Field centered on one cell; peripheral blood smear; Romanowsky-type stain
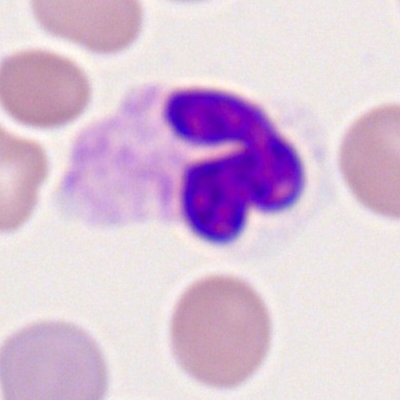 Morphological class = neutrophil (segmented).